Bone marrow smear:
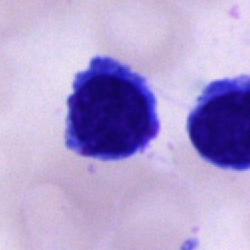

Showing an unidentifiable cell.